Bone marrow aspirate smear:
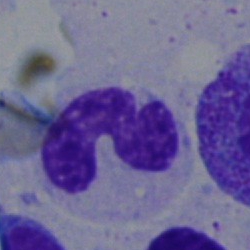

Stab cell.